Bone marrow smear · 250 by 250 pixels: 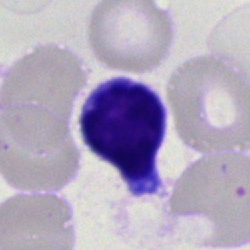Cell type — lymphocyte.